Brightfield, 40× oil-immersion objective; Pappenheim-stained; bone marrow aspirate smear:
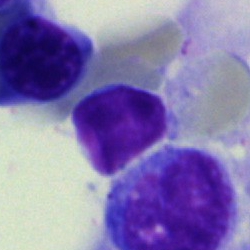

Q: What is the morphological classification of this cell?
A: It is a lymphocyte.